Bone marrow aspirate smear.
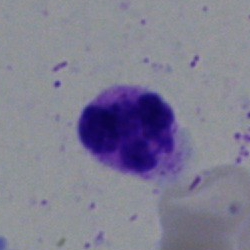
Cell type = neutrophil (segmented).